Bone marrow aspirate smear; 250×250
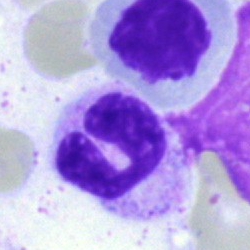
Cell type = neutrophil (segmented).